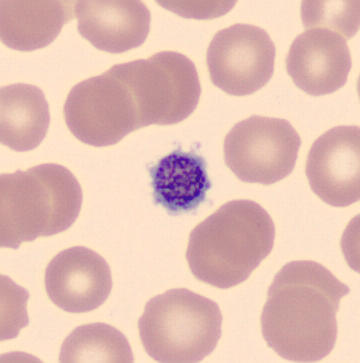 Imaged on a CellaVision DM96 analyser · peripheral blood film. Morphological class — thrombocyte.